Bone marrow aspirate smear. May-Grünwald-Giemsa/Pappenheim stain — 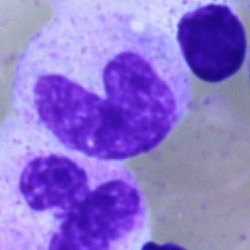Q: Which cell type is shown here?
A: A band-form neutrophil.